Bone marrow smear
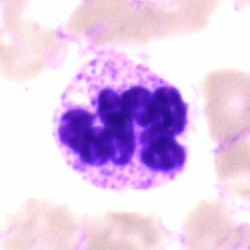
A segmented neutrophil.